Bone marrow smear:
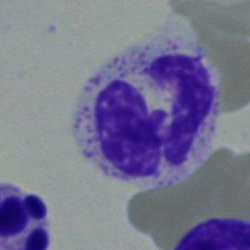 A polymorphonuclear neutrophil.